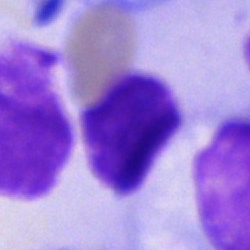
Specimen: bone marrow aspirate smear.
Morphological class: artefact.